Peripheral blood film
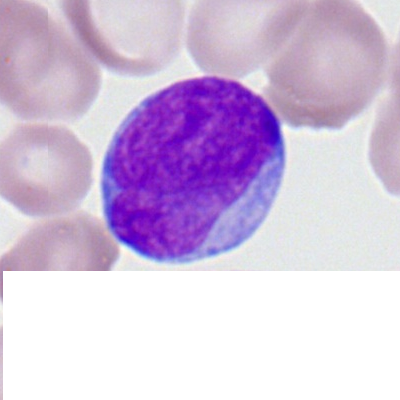

Specimen: peripheral blood film.
Cell: myeloblast.